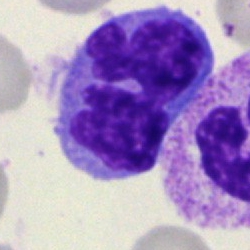

Single-cell crop from a bone marrow smear: monocyte.